100× objective, oil immersion. Field centered on one cell. Peripheral blood smear
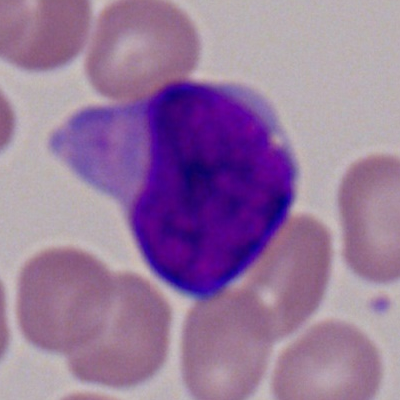The cell is myeloid blast.